Peripheral blood film: 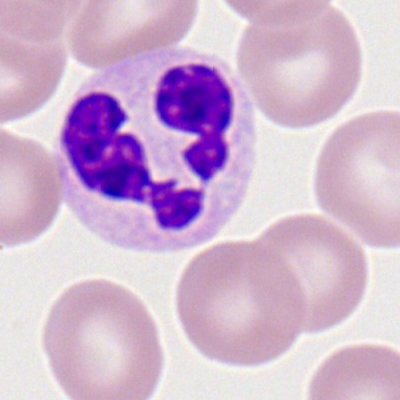

Morphological class — segmented neutrophil.